MGG-stained · brightfield, 40× oil-immersion objective · bone marrow aspirate smear — 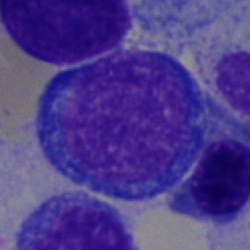 {"cell_type": "erythroblast", "lineage": "erythroid"}